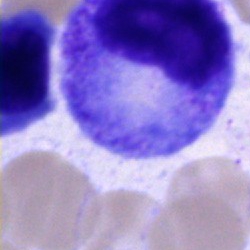
Q: What cell is this?
A: Promyelocyte.